40× objective, oil immersion. Cropped around one cell. Bone marrow smear.
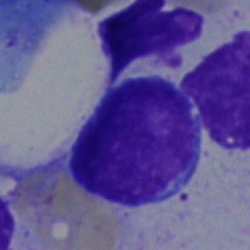 Cell type — lymphocyte.